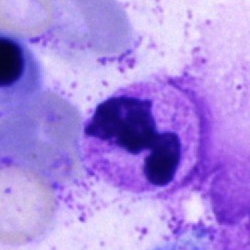A segmented neutrophil.